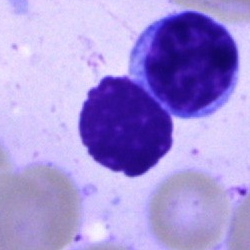 Q: What type of cell is this?
A: This is a lymphocyte.